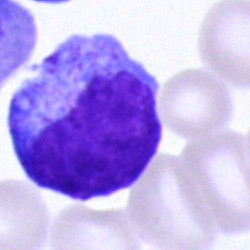Classification = promyelocyte.